Brightfield microscopy, 40× oil immersion. Bone marrow aspirate smear. 250×250 px.
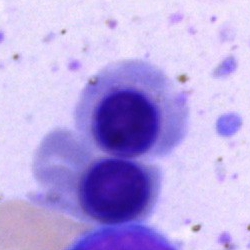

Classification: nucleated red blood cell.